Bone marrow smear.
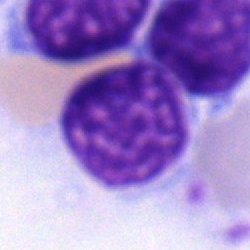 Morphology consistent with a lymphocyte.